Bone marrow aspirate smear
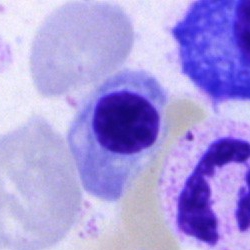
This is a normoblast.